Bone marrow aspirate smear:
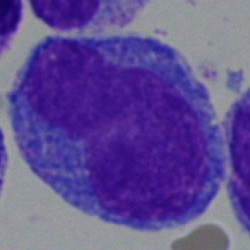

Cell at the center identified as a progranulocyte.